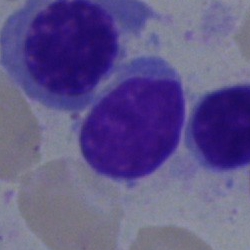
Cell = lymphocyte.